Bone marrow smear: 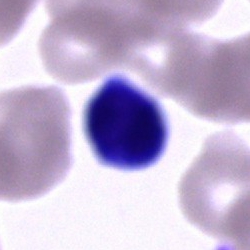

Morphology consistent with an unidentifiable cell.